May-Grünwald-Giemsa/Pappenheim stain; bone marrow aspirate smear
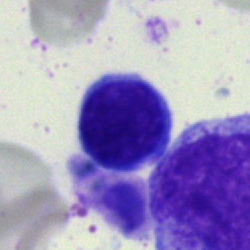Impression → lymphocyte.